Bone marrow aspirate smear: 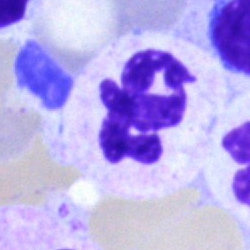 Classification — neutrophil (segmented).